Peripheral blood film
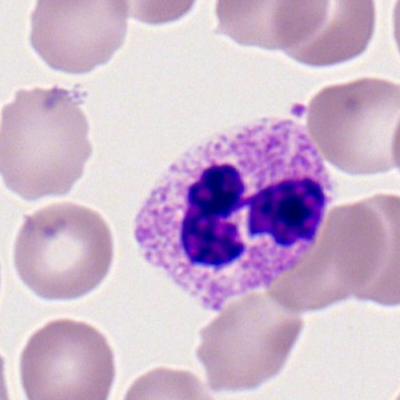 Impression → neutrophil (segmented).